Bone marrow smear — 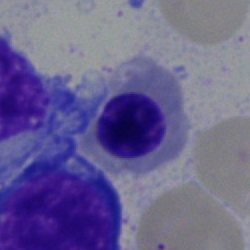
Morphological class — normoblast.